Bone marrow smear.
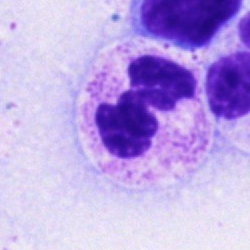

Cell type = polymorphonuclear neutrophil.